May-Grünwald-Giemsa/Pappenheim stain · bone marrow smear.
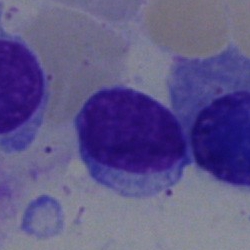 Cell = lymphocyte.